Cropped around one cell; bone marrow aspirate smear:
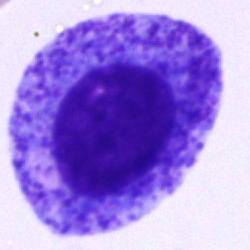
Specimen: bone marrow smear.
Morphological class: promyelocyte.